Peripheral blood film
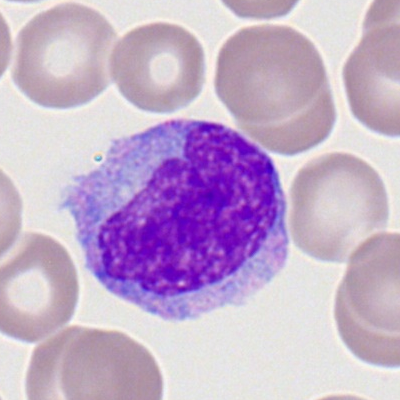 Cell type: monocyte.